Peripheral blood smear.
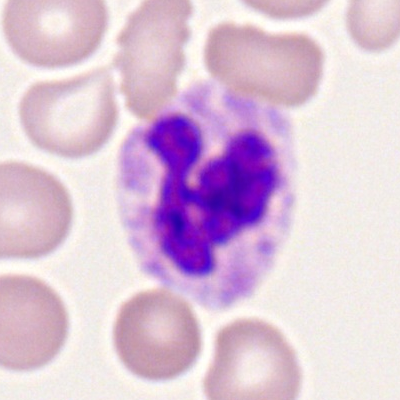
Showing a segmented neutrophil.